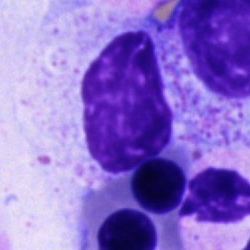 Cell type = unidentifiable cell.